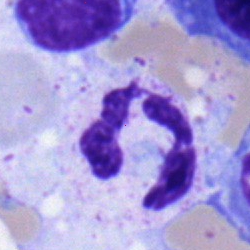 A neutrophil (segmented) on a bone marrow smear.